Bone marrow smear: 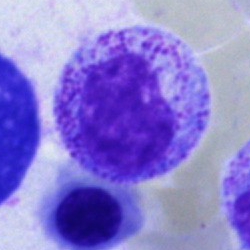
Cell: myelocyte.